Single-cell crop; bone marrow aspirate smear; May-Grünwald-Giemsa/Pappenheim stain — 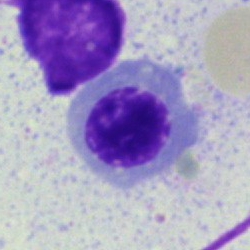

The classification is normoblast.